Bone marrow smear.
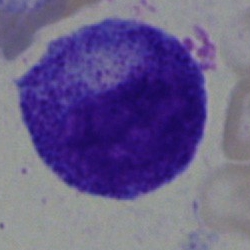Classification: promyelocyte.